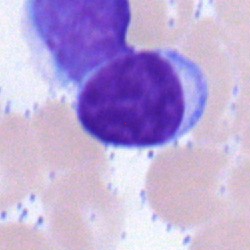A lymphocyte on a bone marrow smear.